Bone marrow aspirate smear · May-Grünwald-Giemsa/Pappenheim stain: 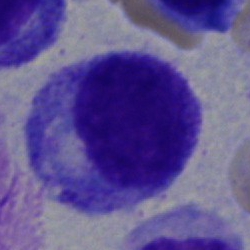
Specimen: bone marrow smear.
Cell type: myelocyte.